Bone marrow aspirate smear: 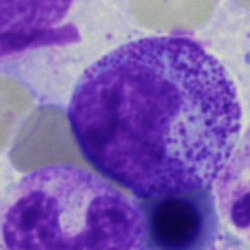
Cell type = myelocyte.